Bone marrow smear: 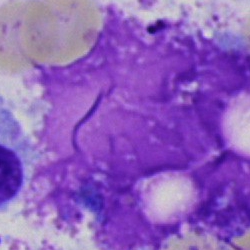An artefact.